Bone marrow aspirate smear.
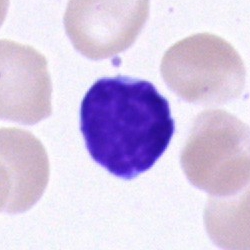
Cell at the center identified as a lymphocyte.